250 by 250 pixels; bone marrow smear:
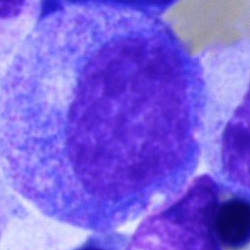Showing a progranulocyte.